May-Grünwald-Giemsa stain; bone marrow aspirate smear — 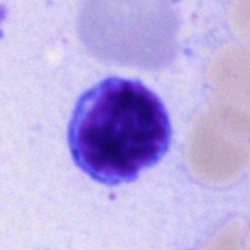Morphology consistent with a lymphocyte.